Bone marrow aspirate smear.
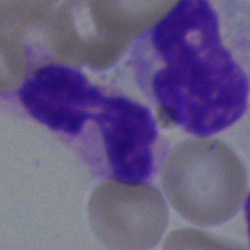 This is a neutrophil (segmented).